Bone marrow aspirate smear; brightfield, 40× oil-immersion objective; 250 by 250 pixels: 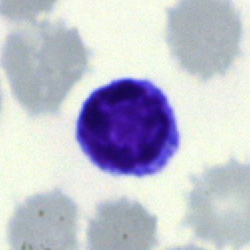
Q: What is shown here?
A: This is a lymphocyte.